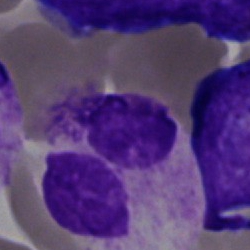

Classification: segmented neutrophil.